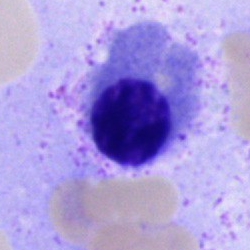Impression — nucleated red cell.